250×250. May-Grünwald-Giemsa stain. Bone marrow aspirate smear
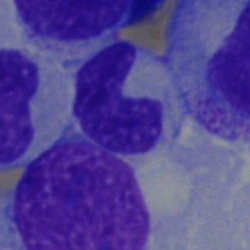Specimen: bone marrow aspirate smear.
Cell type: neutrophil (band).